Bone marrow smear. 250×250 px: 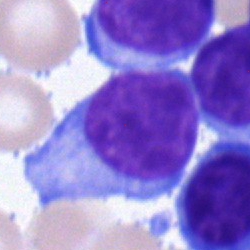

The cell shown is a lymphocyte.